Bone marrow aspirate smear
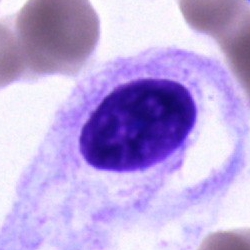Classification — unidentifiable cell.